Bone marrow smear:
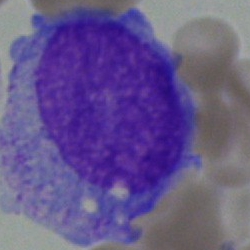
Impression — progranulocyte.